100× objective, oil immersion; peripheral blood smear:
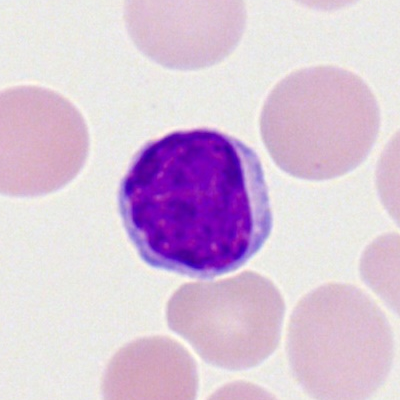 Morphological class — lymphocyte.